Bone marrow smear. Image size 250×250. Cell of interest centered in the field
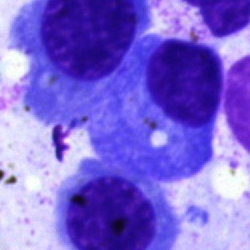
Morphology consistent with a plasma cell.